Bone marrow smear.
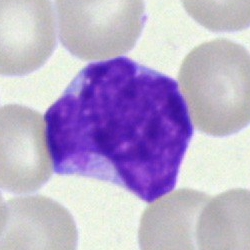
Classification — blast cell.